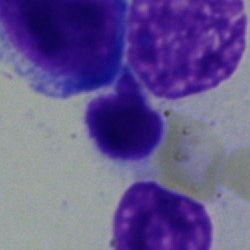 The cell shown is a basophilic granulocyte.